Peripheral blood smear.
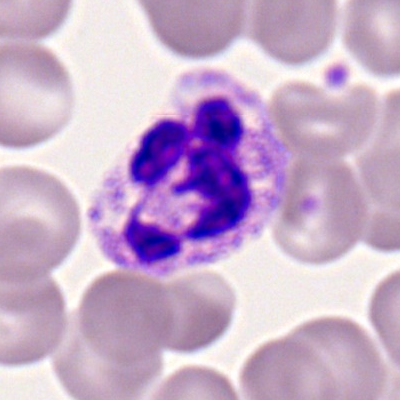The cell type is polymorphonuclear neutrophil.